Peripheral blood smear. 100× objective, oil immersion: 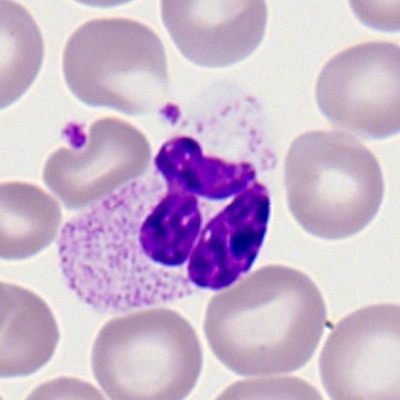 Morphological class — polymorphonuclear neutrophil.